Bone marrow aspirate smear — 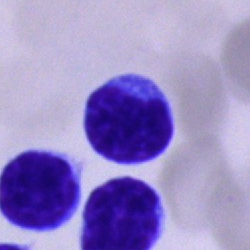

Classification: lymphocyte.